250×250 px. Bone marrow smear — 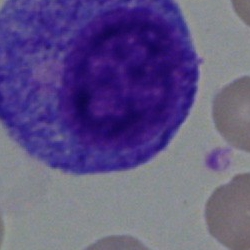

Specimen: bone marrow aspirate smear.
Morphological class: promyelocyte.
Lineage: myeloid.